Bone marrow smear
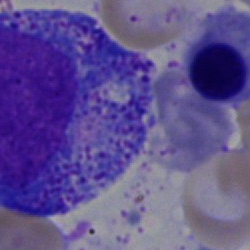

Cell type = progranulocyte.